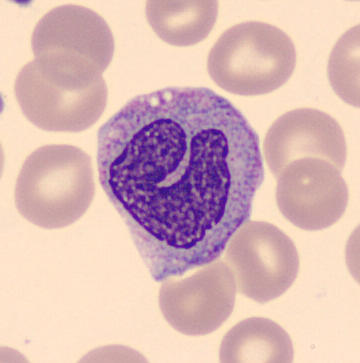Peripheral blood film.
Cell at the center identified as a monocyte.